Bone marrow aspirate smear.
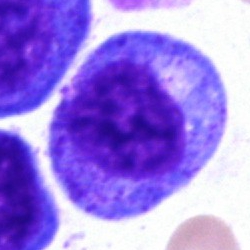
Morphology consistent with a progranulocyte.